Bone marrow smear: 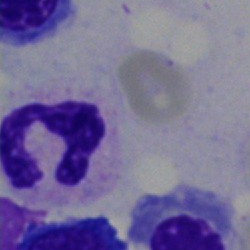
Cell at the center identified as a segmented neutrophil.